Peripheral blood film:
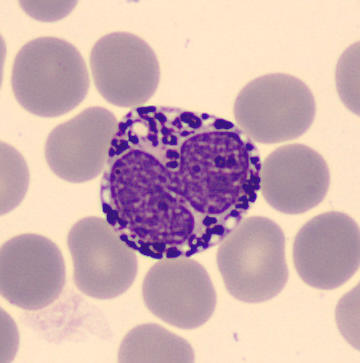

Q: What is the morphological classification of this cell?
A: It is a basophil.